MGG-stained · bone marrow aspirate smear — 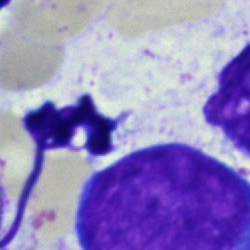 Cell at the center identified as an artifact.